Bone marrow aspirate smear
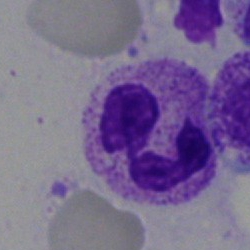

Morphology — segmented neutrophil.